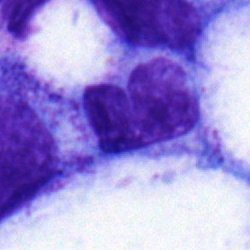 Morphological class — neutrophil (band).